Field centered on one cell. Bone marrow smear. Brightfield, 40× oil-immersion objective:
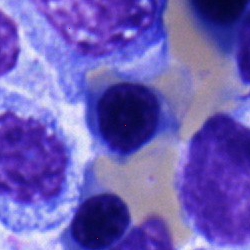 Impression → normoblast.